Bone marrow aspirate smear.
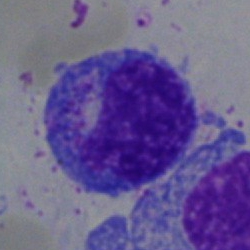
Specimen: bone marrow aspirate smear.
Classification: progranulocyte.
Lineage: myeloid.